Bone marrow aspirate smear. 40× objective, oil immersion. 250 by 250 pixels:
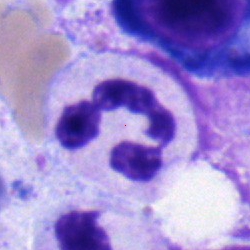
{"cell_type": "nucleated red cell", "lineage": "erythroid"}